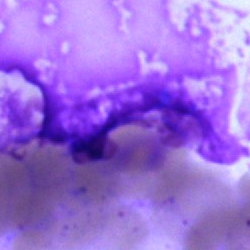

{"cell_type": "artifact"}